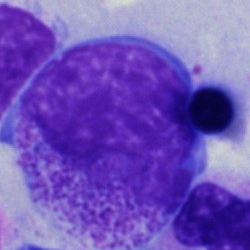

Specimen: bone marrow smear.
Cell: promyelocyte.
Lineage: myeloid.